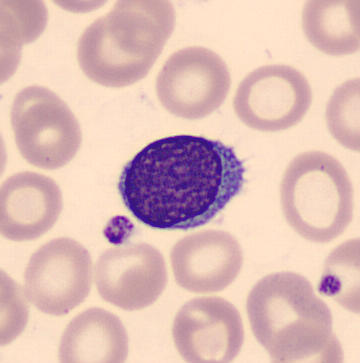 The cell is lymphocyte.